Bone marrow smear:
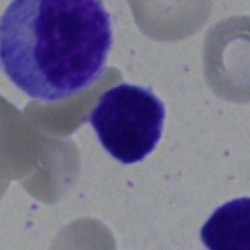

The cell shown is a lymphocyte.